Bone marrow aspirate smear
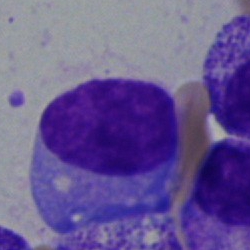 Showing a plasma cell.